Bone marrow smear:
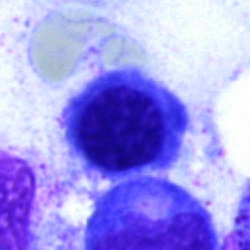 Morphology consistent with a nucleated red cell.